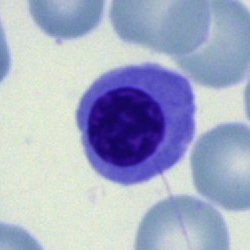Impression → nucleated red cell.